Bone marrow smear. Single-cell crop
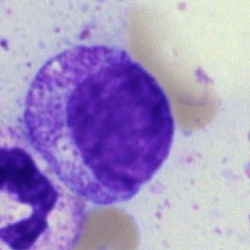Showing a myelocyte.